Bone marrow smear: 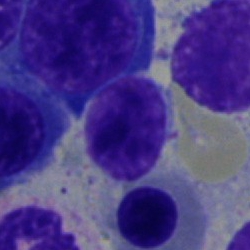
Specimen: bone marrow aspirate smear.
Morphological class: lymphocyte.
Lineage: lymphoid.